Cell of interest centered in the field. Bone marrow aspirate smear. 250×250 — 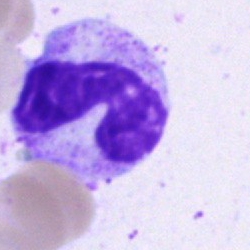 The cell type is stab cell.